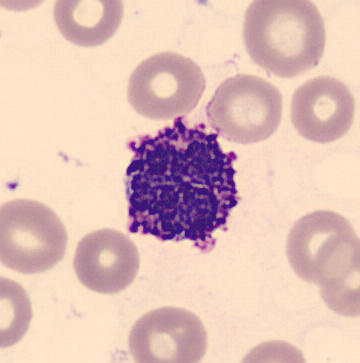 Morphological class: basophil.